Bone marrow aspirate smear · Pappenheim-stained · 40× oil immersion — 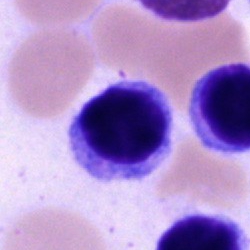

Specimen: bone marrow aspirate smear.
Morphological class: lymphocyte.
Lineage: lymphoid.